Bone marrow aspirate smear; cell of interest centered in the field; 250×250 px:
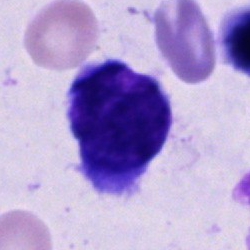Cell type — unidentifiable cell.